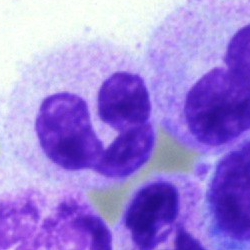
Morphology → polymorphonuclear neutrophil.